Bone marrow smear. May-Grünwald-Giemsa stain.
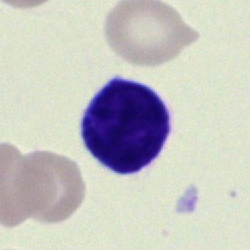
This is a lymphocyte.